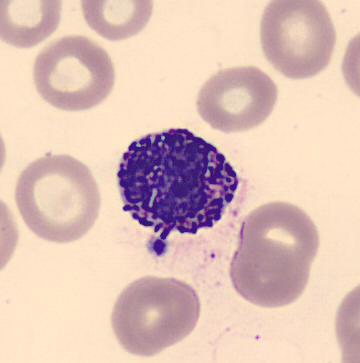

Showing a basophilic granulocyte.

Image: Peripheral blood smear.